Image size 250×250 · May-Grünwald-Giemsa/Pappenheim stain · bone marrow aspirate smear
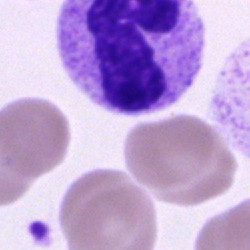 Polymorphonuclear neutrophil.